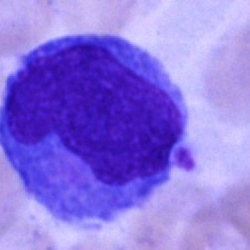
Q: What type of cell is this?
A: A blast.